Bone marrow smear · MGG-stained — 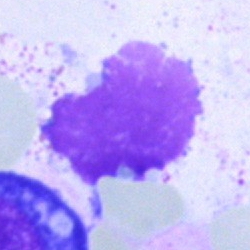 Specimen: bone marrow aspirate smear.
Cell: artifact.